Bone marrow aspirate smear
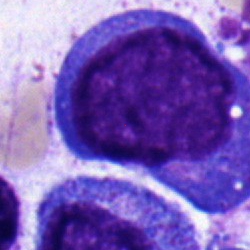Q: Which cell type is shown here?
A: This is a proerythroblast.